Cell of interest centered in the field. Peripheral blood smear:
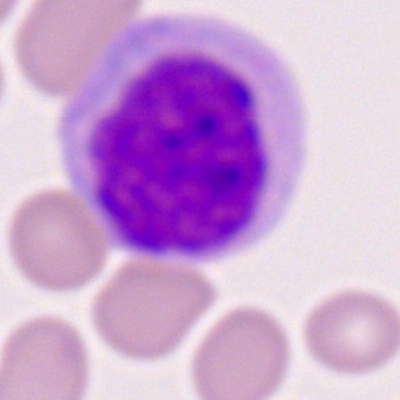This is a monocyte.